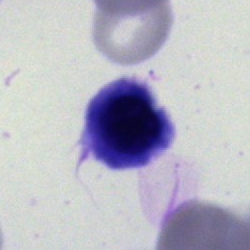 Classification — nucleated red blood cell.